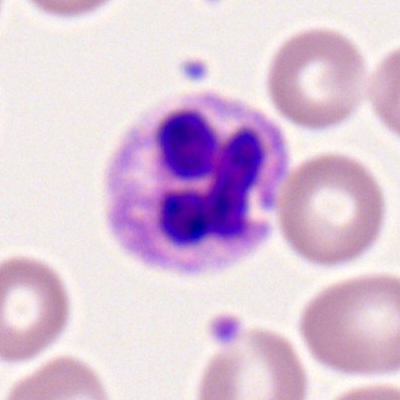 Q: What is shown here?
A: It is a segmented neutrophil.